Bone marrow aspirate smear — 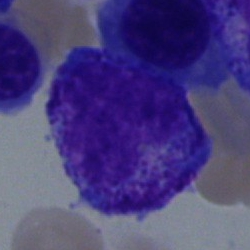

The morphological class is promyelocyte.